40× objective, oil immersion; bone marrow aspirate smear
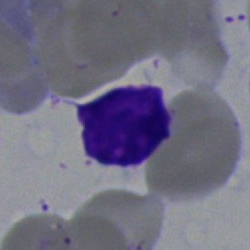 Specimen: bone marrow aspirate smear.
Classification: artifact.